Peripheral blood film:
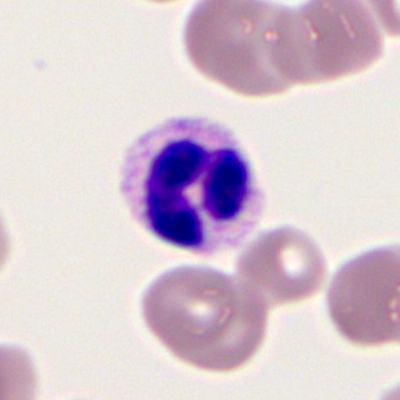
Cell — segmented neutrophil.